May-Grünwald-Giemsa/Pappenheim stain; 40× objective, oil immersion; bone marrow aspirate smear.
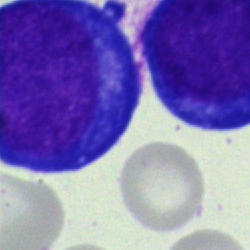Specimen: bone marrow aspirate smear.
Cell type: pronormoblast.
Lineage: erythroid.